Peripheral blood film. 100× oil immersion. Cell of interest centered in the field
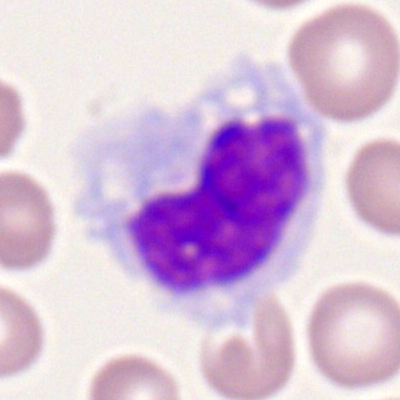 Q: Identify the cell.
A: It is a monocyte.